Bone marrow aspirate smear.
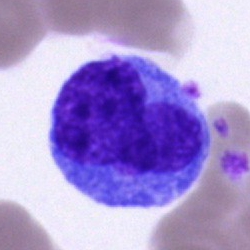Q: What cell is this?
A: It is a blast.